40× objective, oil immersion · bone marrow smear · Pappenheim-stained:
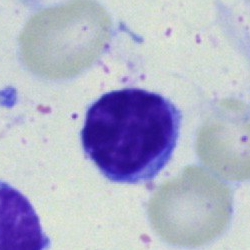
Q: Which cell type is shown here?
A: This is a lymphocyte.